Bone marrow smear: 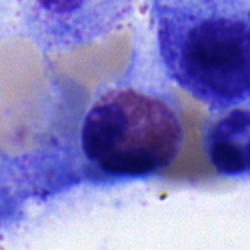The cell shown is an eosinophilic granulocyte.